40× oil immersion. Single-cell crop. Bone marrow smear: 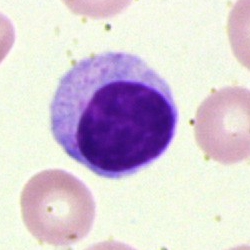{"cell_type": "lymphocyte"}